400×400 · peripheral blood smear:
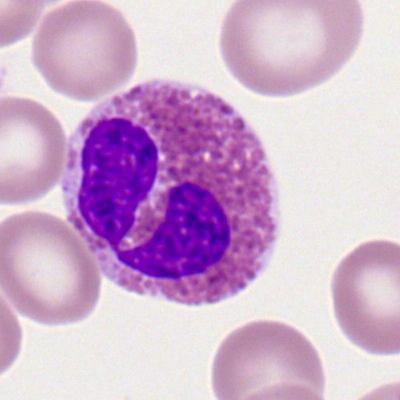 Classification — eosinophil.